Peripheral blood smear
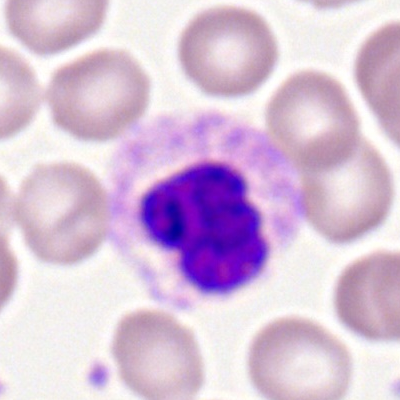

Cell type: segmented neutrophil.